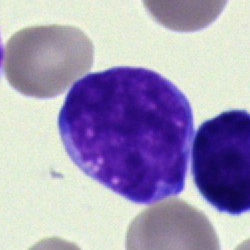 Bone marrow aspirate smear, cell at the center — blast.